Bone marrow aspirate smear · brightfield microscopy, 40× oil immersion · 250 by 250 pixels:
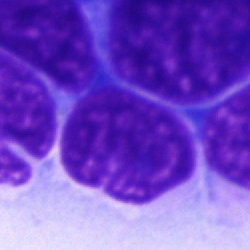 Cell type = unidentifiable cell.